40× objective, oil immersion; bone marrow aspirate smear.
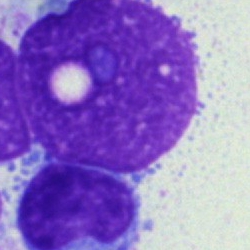Q: What is shown here?
A: This is an artefact.